Bone marrow smear.
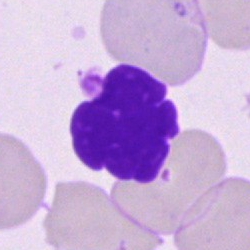Impression → artifact.